Bone marrow aspirate smear.
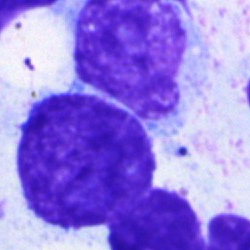Cell at the center identified as an artefact.